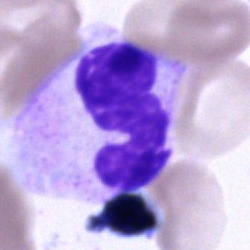A segmented neutrophil on a bone marrow smear.